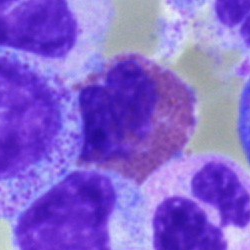
Morphology consistent with an eosinophilic granulocyte.